250 by 250 pixels. Bone marrow smear. Cropped around one cell
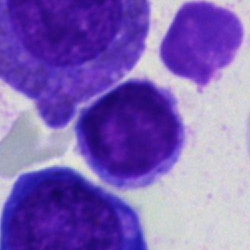 Cell type = lymphocyte.